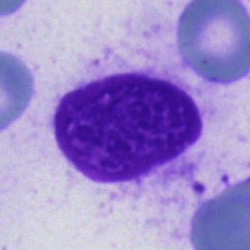
Morphological class = artifact.